Bone marrow aspirate smear.
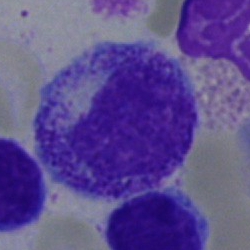

Morphology consistent with a myelocyte.